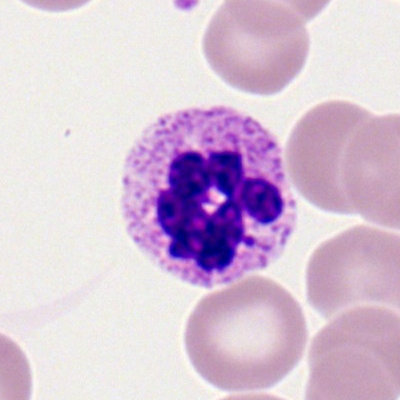
Morphology consistent with a segmented neutrophil.